Bone marrow smear · field centered on one cell · 250×250 px — 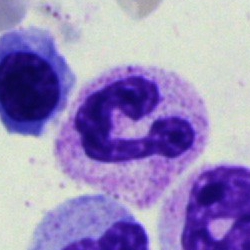

Specimen: bone marrow aspirate smear.
Cell type: neutrophil (segmented).
Lineage: myeloid.